Bone marrow aspirate smear: 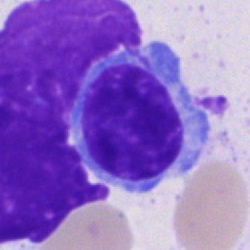
Specimen: bone marrow aspirate smear.
Cell: lymphocyte.